Bone marrow smear · 250 by 250 pixels
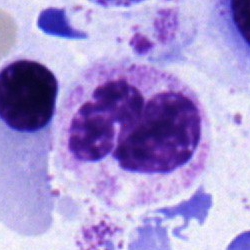Q: Identify the cell.
A: This is a segmented neutrophil.